250 by 250 pixels. Bone marrow aspirate smear
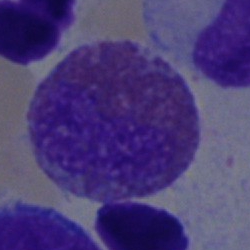

The cell shown is an eosinophilic granulocyte.